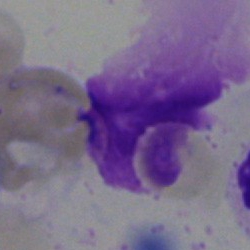

The cell shown is an artifact.